Bone marrow aspirate smear — 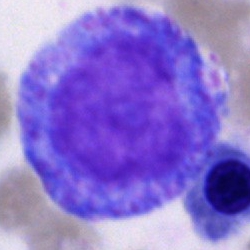 Q: What type of cell is this?
A: Promyelocyte.